Bone marrow aspirate smear · brightfield microscopy, 40× oil immersion:
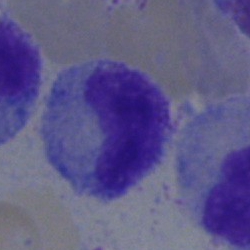{"cell_type": "band neutrophil"}